Bone marrow smear.
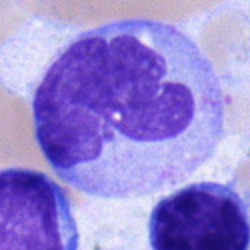 Q: What is the morphological classification of this cell?
A: It is a monocyte.